Bone marrow smear.
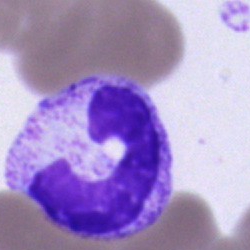
Classification — band neutrophil.